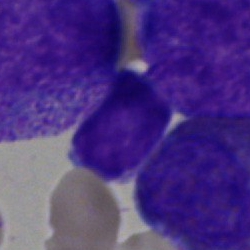
Cell type: lymphocyte.